Brightfield microscopy, 40× oil immersion. Bone marrow aspirate smear:
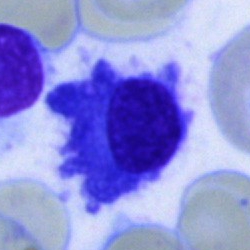Cell at the center identified as a plasmacyte.